Bone marrow smear.
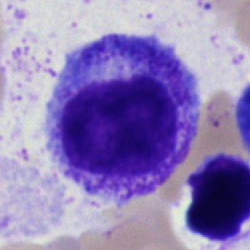

Classification — myelocyte.